Bone marrow aspirate smear; brightfield, 40× oil-immersion objective — 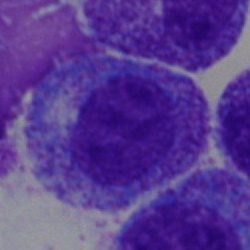
Specimen: bone marrow smear.
Cell: progranulocyte.
Lineage: myeloid.